Peripheral blood smear. Romanowsky stain:
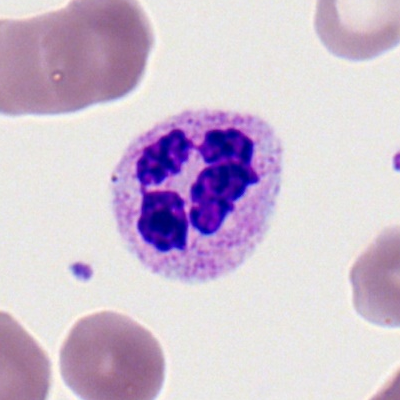

The cell shown is a segmented neutrophil.